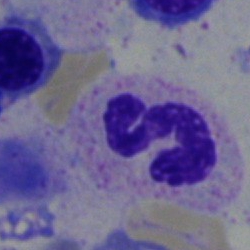
Specimen: bone marrow smear.
Cell type: neutrophil (segmented).
Lineage: myeloid.